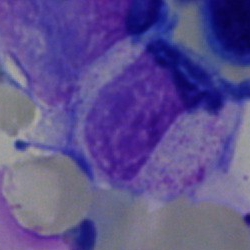

Bone marrow aspirate smear, cell at the center — unidentifiable cell.